Brightfield, 40× oil-immersion objective · bone marrow smear
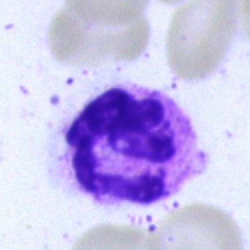
Q: What is shown here?
A: It is a segmented neutrophil.